Bone marrow smear: 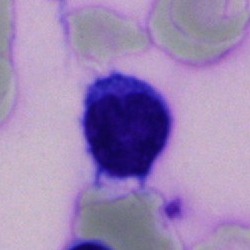

Cell = lymphocyte.